Cell of interest centered in the field · bone marrow smear: 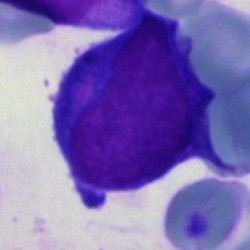 Q: Identify the cell.
A: It is a blast.